Bone marrow aspirate smear · brightfield microscopy, 40× oil immersion · Pappenheim-stained: 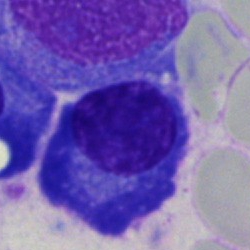 Q: What type of cell is this?
A: It is a plasmacyte.